Cropped around one cell; bone marrow aspirate smear: 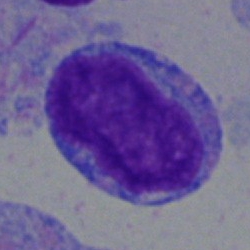
{"cell_type": "blast"}